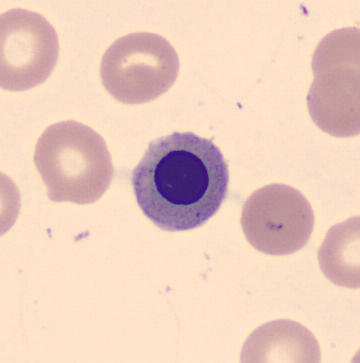
Specimen: peripheral blood film.
Morphological class: erythroblast.
Lineage: erythroid. Acquisition: 360×363 px.